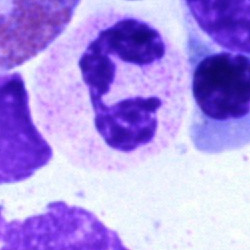
Segmented neutrophil.